Bone marrow smear.
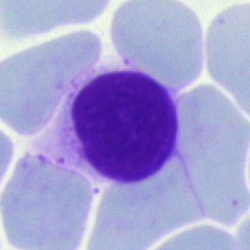

Morphological class = artifact.